Bone marrow aspirate smear · MGG-stained · 40× objective, oil immersion:
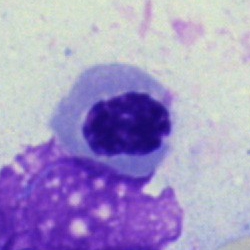Nucleated red blood cell.